Bone marrow aspirate smear: 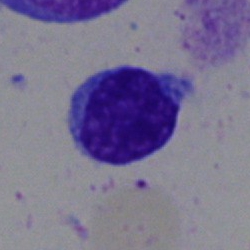{"cell_type": "lymphocyte", "lineage": "lymphoid"}